Peripheral blood film. 400×400 px. Cropped around one cell:
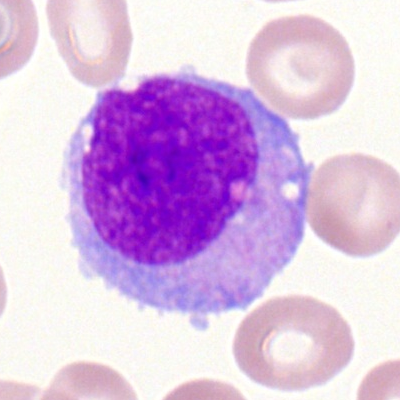

Showing a myeloid blast.